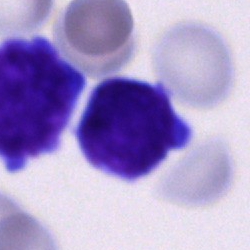 Cell at the center identified as a blast.